Bone marrow aspirate smear; May-Grünwald-Giemsa/Pappenheim stain — 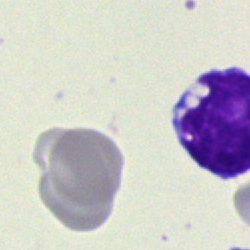 Morphology consistent with an unidentifiable cell.